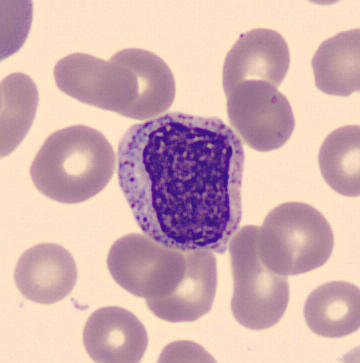
Specimen: peripheral blood film.
Cell type: myelocyte.
Lineage: myeloid.